Peripheral blood smear; single-cell crop.
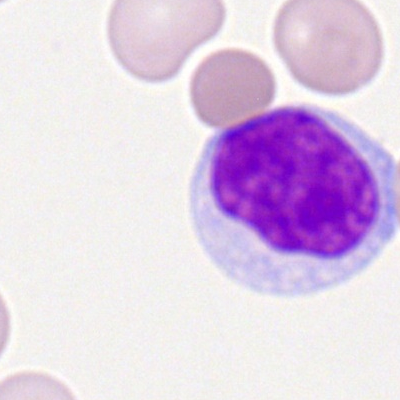

Morphological class = typical lymphocyte.